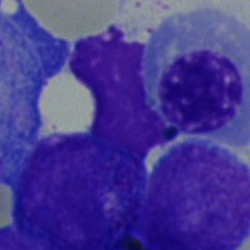
Showing an erythroblast.